Bone marrow aspirate smear
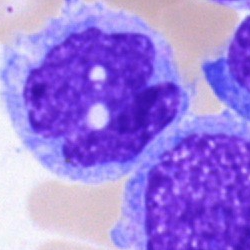

Cell type = monocyte.